Bone marrow aspirate smear — 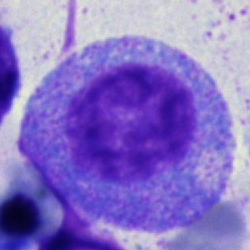
The cell shown is a promyelocyte.